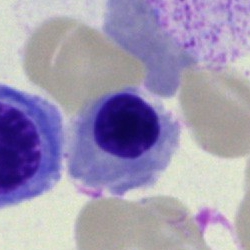Morphology consistent with a nucleated red cell.